Bone marrow smear; 40× objective, oil immersion
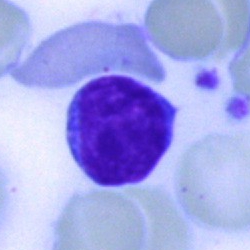

Impression — lymphocyte.